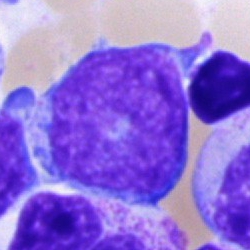

Blast cell.